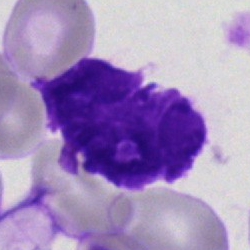
This is an artefact.